Bone marrow smear:
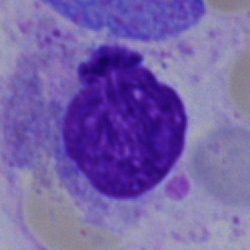 An artifact.